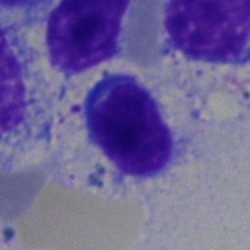The morphological class is lymphocyte.